Bone marrow smear; May-Grünwald-Giemsa stain
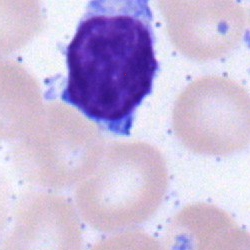
Morphology consistent with a lymphocyte.